Image size 400×400; M8 digital microscope (Precipoint), 100× oil immersion; peripheral blood film — 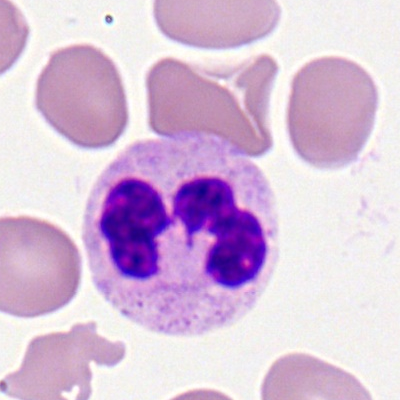 Morphological class: segmented neutrophil.